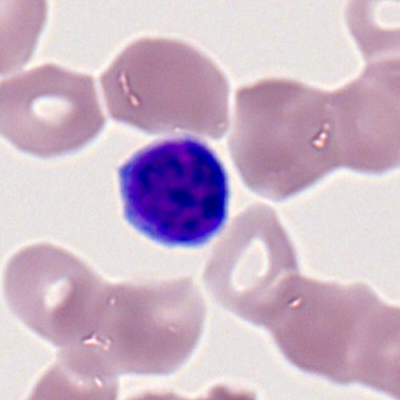Showing a typical lymphocyte.